Brightfield, 40× oil-immersion objective · bone marrow smear
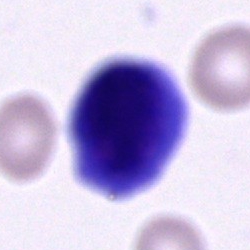 An unidentifiable cell.